Cell of interest centered in the field · bone marrow smear · 250×250 px — 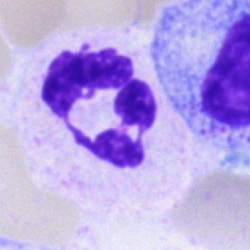

Q: What cell is this?
A: It is a neutrophil (segmented).